Field centered on one cell · bone marrow aspirate smear · 250×250 — 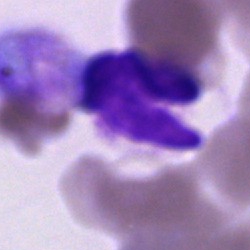 Impression — neutrophil (segmented).